250×250. Bone marrow smear — 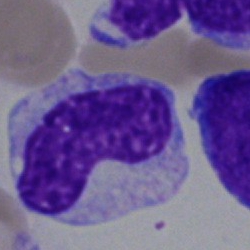 Cell = neutrophil (band).